250×250 px; bone marrow smear
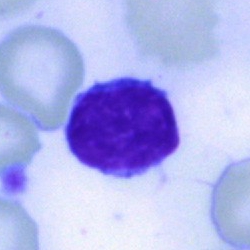 Q: Identify the cell.
A: It is a lymphocyte.